Field centered on one cell; bone marrow aspirate smear; 40× objective, oil immersion — 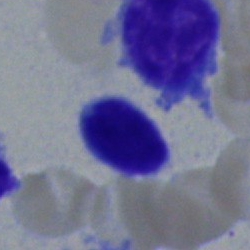
This is a lymphocyte.